250×250 px; bone marrow aspirate smear
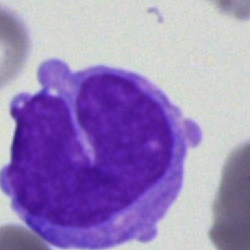
This is a monocyte.